Single-cell crop. Bone marrow aspirate smear. MGG-stained:
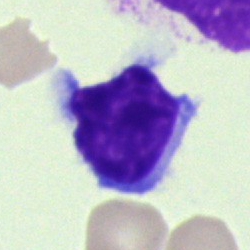
Lymphocyte.